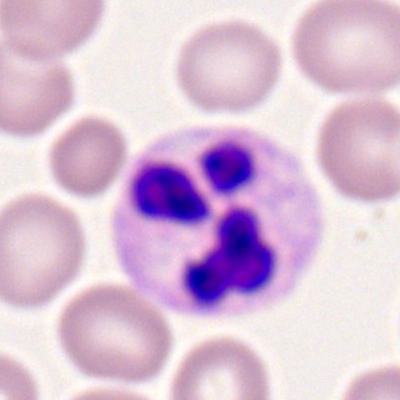
Morphology — neutrophil (segmented).